400×400; 100× oil immersion, 14.14 px/µm; peripheral blood smear
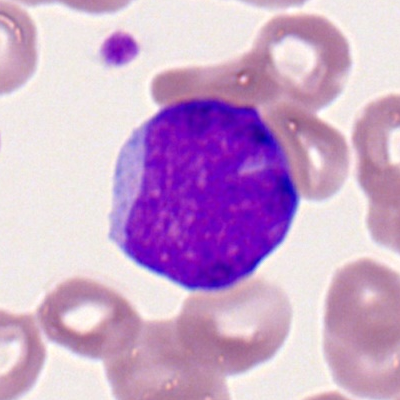Specimen: peripheral blood film.
Cell: myeloid blast.
Lineage: myeloid.